Pappenheim-stained. 40× oil immersion. Bone marrow aspirate smear.
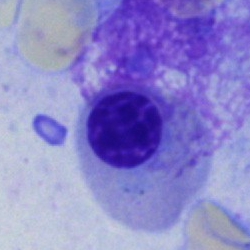

Classification = erythroblast.